Bone marrow aspirate smear: 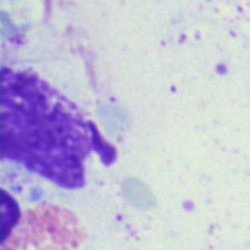 Cell type: artefact.